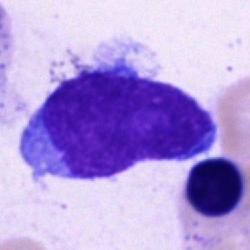
Cell type = blast.